Bone marrow aspirate smear — 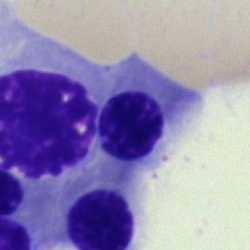

Specimen: bone marrow smear.
Morphological class: normoblast.
Lineage: erythroid.